Bone marrow smear. 250×250. 40× oil immersion — 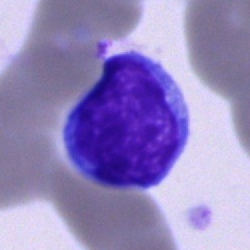

The cell shown is a lymphocyte.